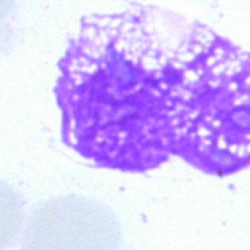 Specimen: bone marrow smear.
Morphological class: artefact.